May-Grünwald-Giemsa/Pappenheim stain · single-cell crop · bone marrow aspirate smear — 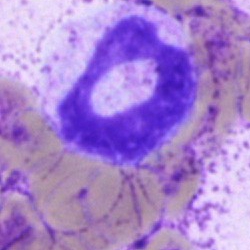

Morphological class — neutrophil (segmented).